Peripheral blood smear
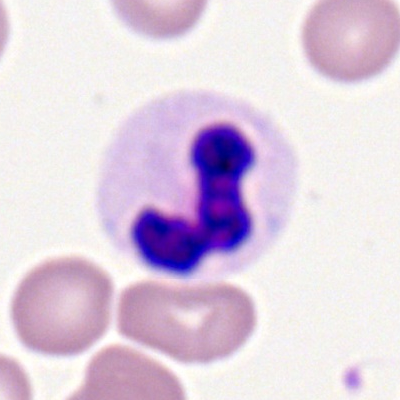Specimen: peripheral blood smear.
Classification: segmented neutrophil.